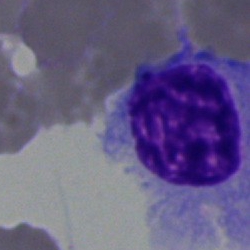 A hairy cell.